Bone marrow aspirate smear:
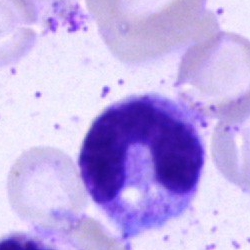

Q: What cell is this?
A: This is a stab cell.